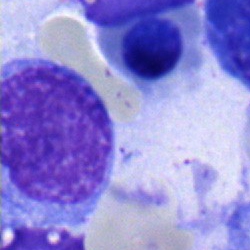A progranulocyte on a bone marrow smear.